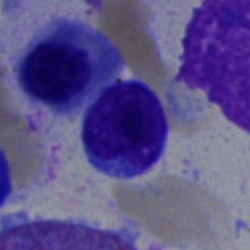

A lymphocyte on a bone marrow smear.